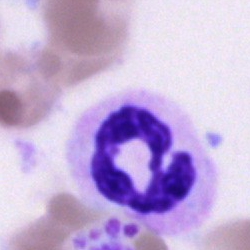
Specimen: bone marrow smear.
Classification: polymorphonuclear neutrophil.
Lineage: myeloid.